Brightfield microscopy, 40× oil immersion · bone marrow aspirate smear: 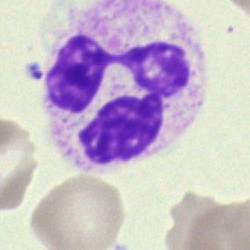

Cell at the center identified as a neutrophil (segmented).